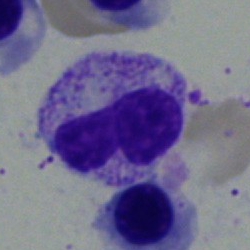
Morphological class — band neutrophil.